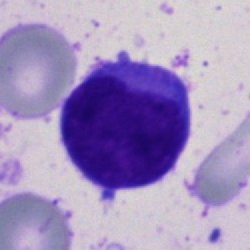 Q: What is the morphological classification of this cell?
A: A blast.